Bone marrow smear — 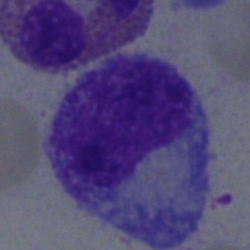Impression → metamyelocyte.